Bone marrow smear:
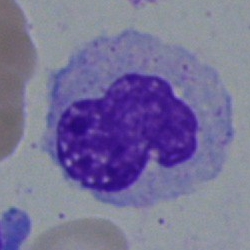
{"cell_type": "monocyte", "lineage": "myeloid"}